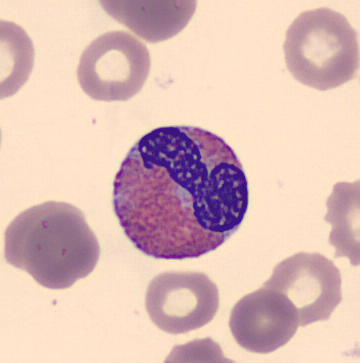
Preparation: May Grünwald-Giemsa stain.

Specimen: peripheral blood smear.
Cell: eosinophilic granulocyte.
Lineage: myeloid.